Bone marrow aspirate smear — 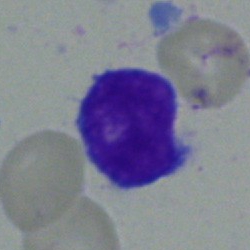 Cell type: blast cell.